Peripheral blood film.
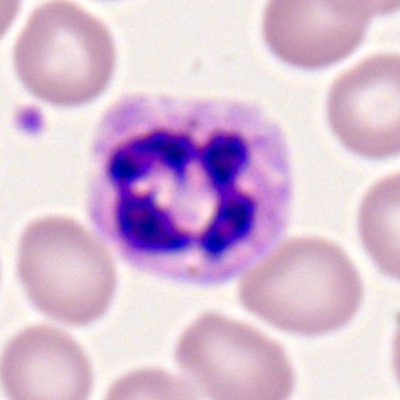Showing a polymorphonuclear neutrophil.